Peripheral blood film; Romanowsky stain
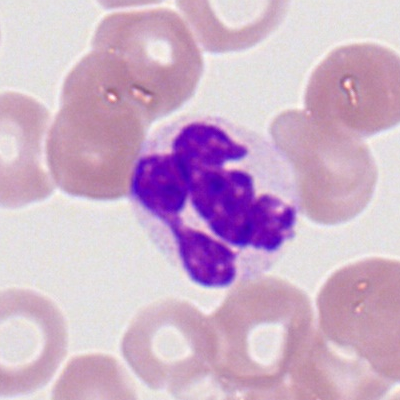

Q: What is the morphological classification of this cell?
A: It is a polymorphonuclear neutrophil.